Bone marrow smear.
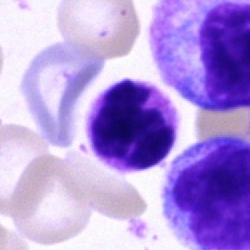 Specimen: bone marrow aspirate smear.
Cell: neutrophil (segmented).
Lineage: myeloid.